Bone marrow smear
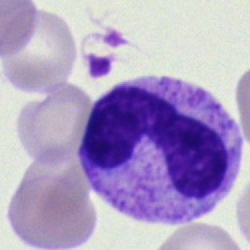Cell — band-form neutrophil.